Bone marrow aspirate smear.
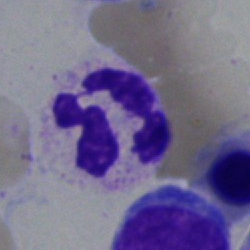
Cell type: polymorphonuclear neutrophil.